Brightfield microscopy, 40× oil immersion. Bone marrow smear. 250 by 250 pixels
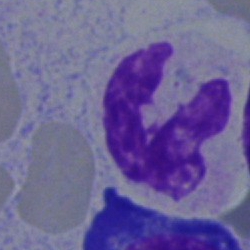Morphology — neutrophil (band).